Bone marrow smear; 250×250; 40× objective, oil immersion.
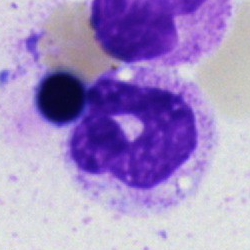
Cell at the center identified as a band neutrophil.